Cell of interest centered in the field; 400×400 px; peripheral blood film.
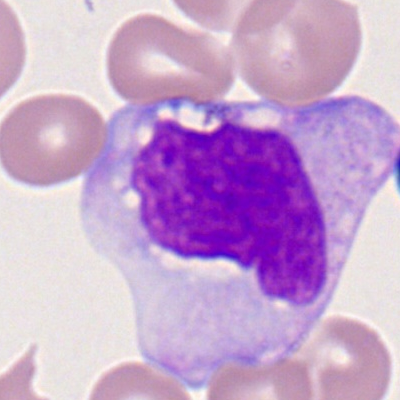
The morphological class is monocyte.